Field centered on one cell. Pappenheim-stained. Bone marrow smear.
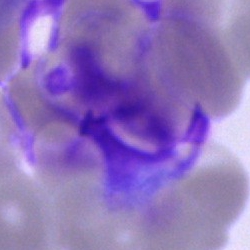The cell shown is an artifact.